Bone marrow aspirate smear; field centered on one cell
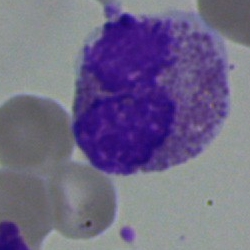

Morphology — eosinophil.